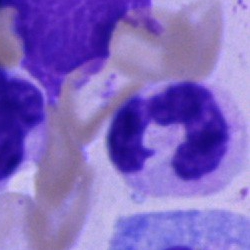 Showing a segmented neutrophil.